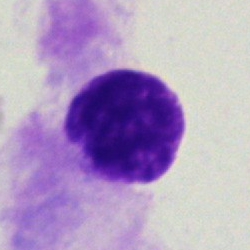 Artefact.